Cell of interest centered in the field. Pappenheim-stained. Bone marrow aspirate smear — 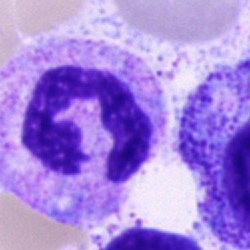

The cell type is neutrophil (segmented).